Peripheral blood film:
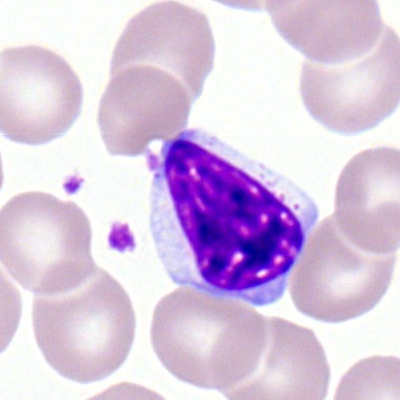Cell: lymphocyte.